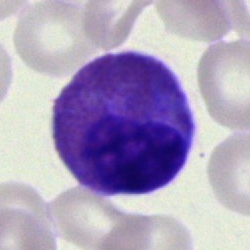

Cell at the center identified as an eosinophilic granulocyte.